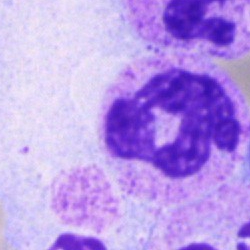Morphology consistent with a neutrophil (segmented).